Bone marrow aspirate smear: 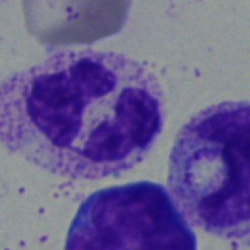 Q: What is the morphological classification of this cell?
A: It is a segmented neutrophil.